Brightfield, 40× oil-immersion objective · bone marrow aspirate smear:
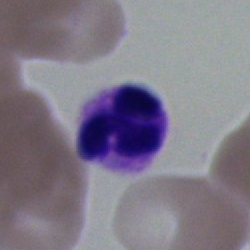

Neutrophil (segmented).